250×250. May-Grünwald-Giemsa/Pappenheim stain. Bone marrow smear — 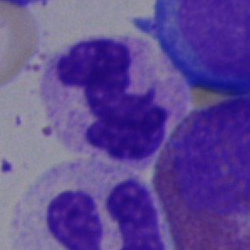Morphology consistent with a polymorphonuclear neutrophil.